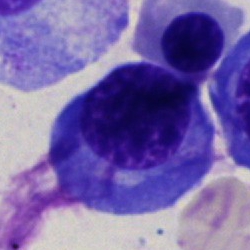
A normoblast on a bone marrow smear.